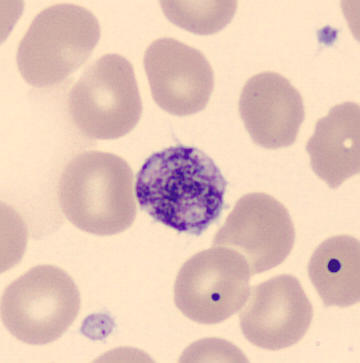
Q: What is shown here?
A: Platelet.